40× oil immersion; bone marrow aspirate smear
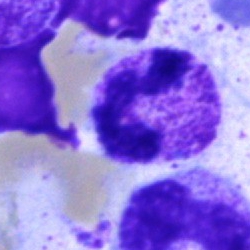 Morphology consistent with a neutrophil (segmented).